Bone marrow aspirate smear.
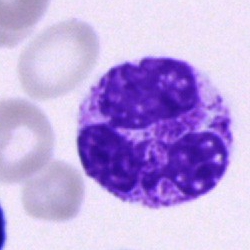
Q: What is shown here?
A: It is a neutrophil (segmented).